Bone marrow aspirate smear: 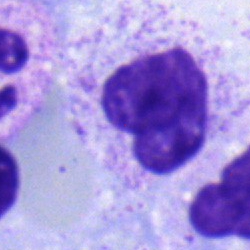 Morphology — metamyelocyte.